Bone marrow aspirate smear: 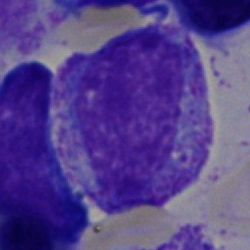
The classification is myelocyte.